May-Grünwald-Giemsa/Pappenheim stain. Bone marrow smear — 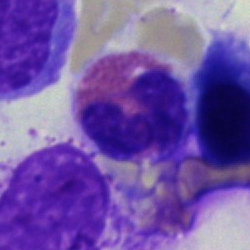
{"cell_type": "eosinophilic granulocyte"}